Bone marrow smear.
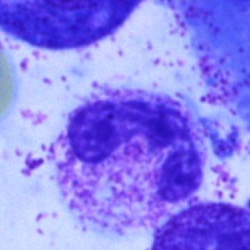

Cell at the center identified as a segmented neutrophil.